Bone marrow smear; 250×250
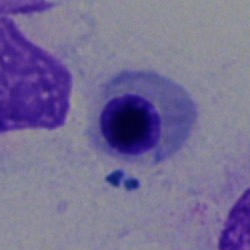 This is a nucleated red blood cell.